250 by 250 pixels · bone marrow aspirate smear:
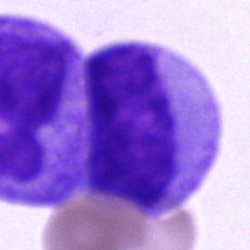Showing an unidentifiable cell.